250×250 · bone marrow aspirate smear.
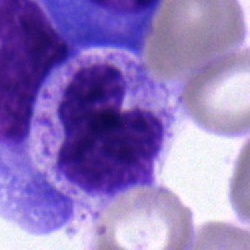The cell shown is a neutrophil (band).